May-Grünwald-Giemsa/Pappenheim stain. Image size 250×250. Bone marrow smear
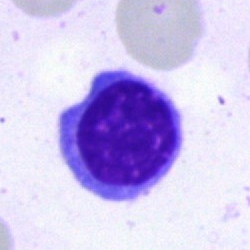
Morphology consistent with a lymphocyte.